Bone marrow aspirate smear; brightfield, 40× oil-immersion objective.
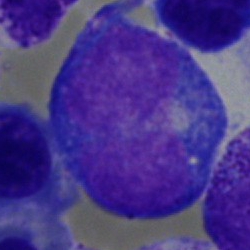 The cell is blast.